Bone marrow smear: 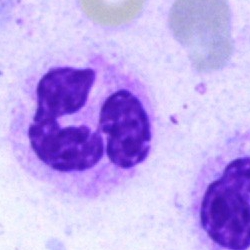Cell at the center identified as a neutrophil (segmented).